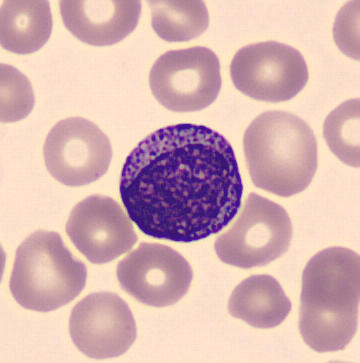The cell is myelocyte.

Imaged on a CellaVision DM96 analyser; peripheral blood film; 360×363 px.